Bone marrow smear · MGG-stained · cell of interest centered in the field.
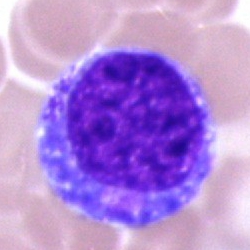

Impression — unidentifiable cell.